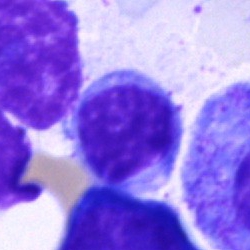Morphology — lymphocyte.